Bone marrow smear: 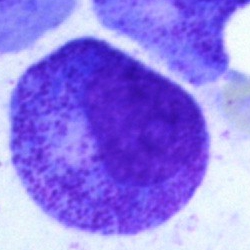

Morphology → promyelocyte.